Single-cell crop. Bone marrow aspirate smear:
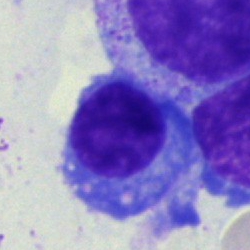
Specimen: bone marrow smear.
Morphological class: plasma cell.